Bone marrow smear · Pappenheim-stained.
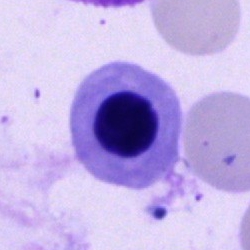Specimen: bone marrow smear.
Classification: nucleated red blood cell.